May-Grünwald-Giemsa stain. Bone marrow smear: 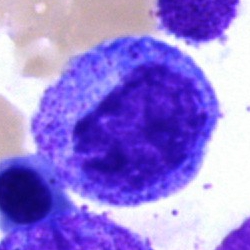 Morphological class — promyelocyte.